Bone marrow smear: 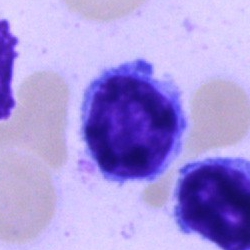
Impression — lymphocyte.